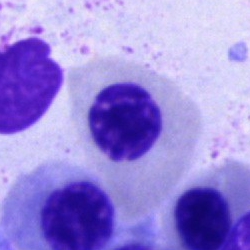 Q: What type of cell is this?
A: This is an erythroblast.